Bone marrow smear.
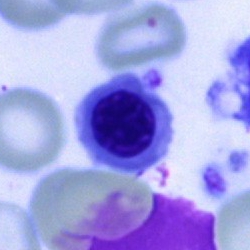

This is a nucleated red blood cell.